Bone marrow aspirate smear; MGG-stained: 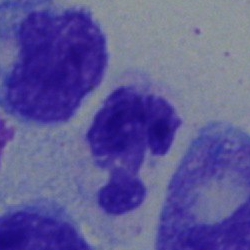

A polymorphonuclear neutrophil.